Bone marrow smear · image size 250×250: 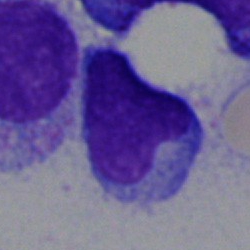Morphological class: lymphocyte.